250×250. Bone marrow aspirate smear. 40× oil immersion.
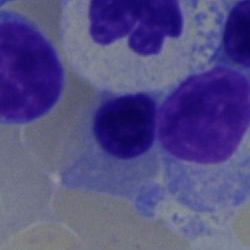

The classification is nucleated red blood cell.